40× oil immersion. Image size 250×250. Bone marrow aspirate smear: 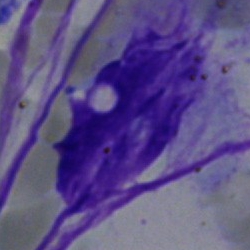

Cell at the center identified as an artefact.